Bone marrow aspirate smear; cell of interest centered in the field:
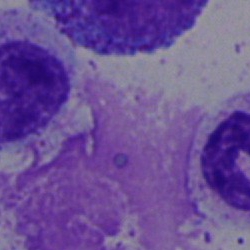

An artifact.